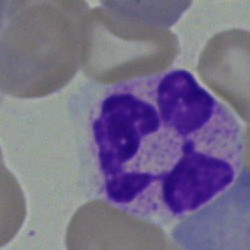

{"cell_type": "neutrophil (segmented)", "lineage": "myeloid"}